Bone marrow smear · brightfield, 40× oil-immersion objective.
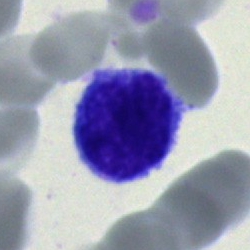Cell type: lymphocyte.